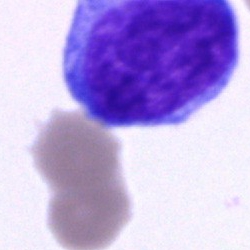
Blast.